Bone marrow aspirate smear · 250×250 px.
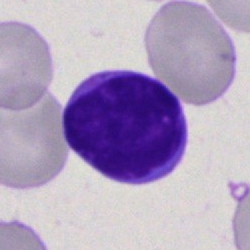 Q: What type of cell is this?
A: It is a lymphocyte.